Bone marrow smear. Brightfield microscopy, 40× oil immersion: 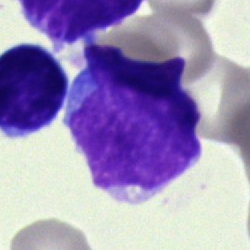
Classification = blast.